Cell of interest centered in the field. 250×250. Bone marrow aspirate smear.
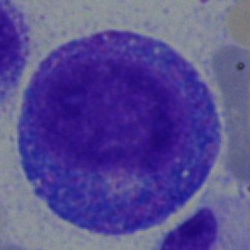{"cell_type": "progranulocyte"}